Image size 250×250 · bone marrow smear:
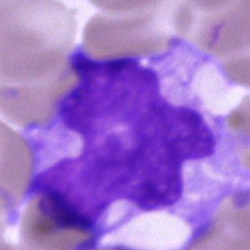Unidentifiable cell.